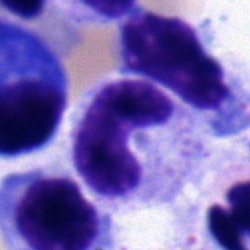 Q: Which cell type is shown here?
A: A band-form neutrophil.